Bone marrow aspirate smear; cropped around one cell
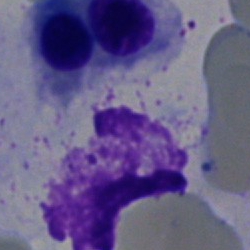Morphology — artefact.